Brightfield, 40× oil-immersion objective · bone marrow aspirate smear · Pappenheim-stained
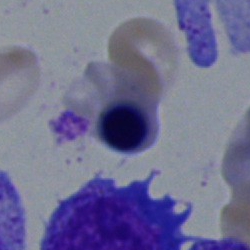 The cell shown is an erythroblast.